Cell of interest centered in the field; Romanowsky stain; peripheral blood smear — 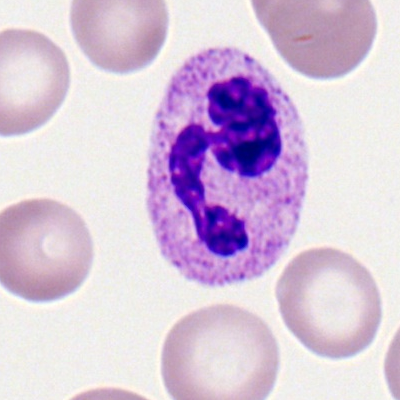

Q: What type of cell is this?
A: A polymorphonuclear neutrophil.